Bone marrow smear · Pappenheim-stained:
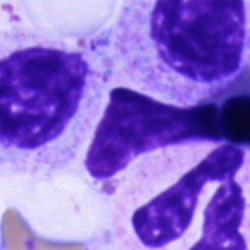 Morphology consistent with an unidentifiable cell.